Bone marrow aspirate smear · Pappenheim-stained: 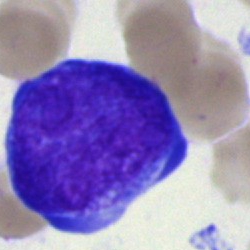

This is a blast.